Bone marrow aspirate smear · cell of interest centered in the field
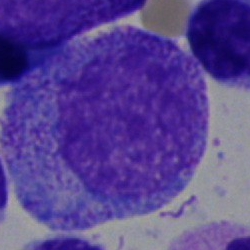
Morphological class = promyelocyte.